250 by 250 pixels · bone marrow aspirate smear — 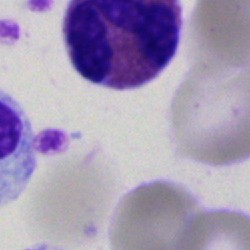 Specimen: bone marrow smear.
Cell type: eosinophilic granulocyte.